Bone marrow smear:
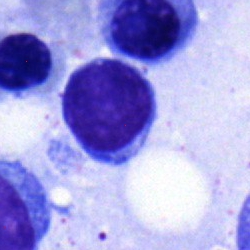 Lymphocyte.